Bone marrow smear:
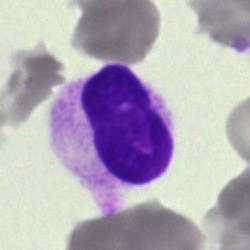

Classification — artefact.